Bone marrow aspirate smear
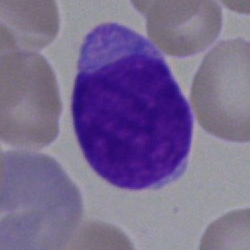 Cell type — blast.